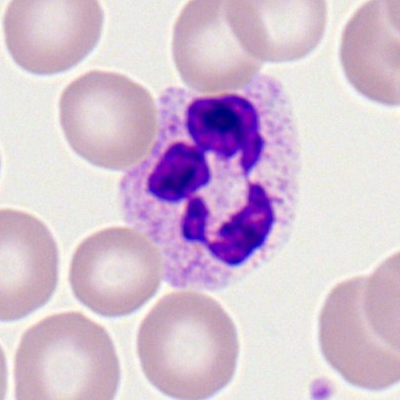 Impression — neutrophil (segmented).